Bone marrow aspirate smear:
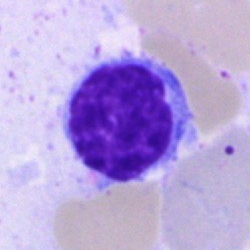

Q: Which cell type is shown here?
A: Lymphocyte.